Brightfield, 40× oil-immersion objective; bone marrow aspirate smear:
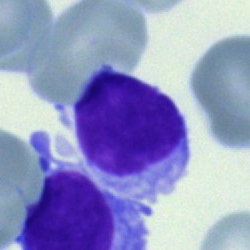
Cell = lymphocyte.